Cell of interest centered in the field · 250×250 px · bone marrow smear
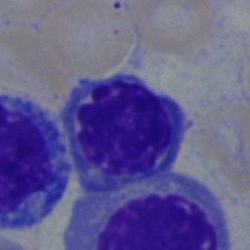
A nucleated red blood cell.